Bone marrow aspirate smear; May-Grünwald-Giemsa stain:
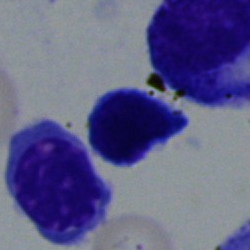
The cell shown is a lymphocyte.